Bone marrow smear: 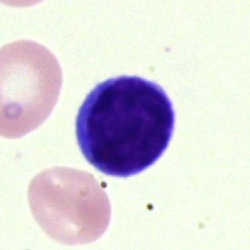
Q: What is shown here?
A: It is a lymphocyte.